Bone marrow smear · single-cell crop: 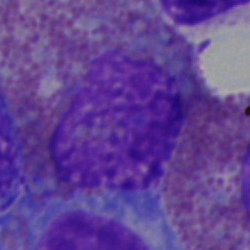

Specimen: bone marrow smear.
Cell type: eosinophil.